Bone marrow aspirate smear:
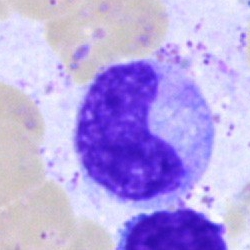

Specimen: bone marrow aspirate smear.
Cell type: metamyelocyte.